Bone marrow smear
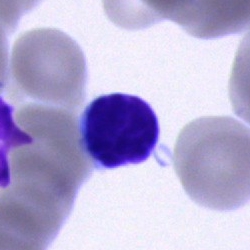

Classification: lymphocyte.